250 by 250 pixels; brightfield, 40× oil-immersion objective; bone marrow aspirate smear: 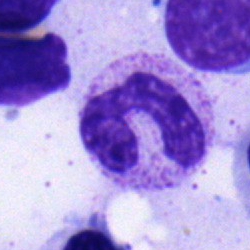
Q: Identify the cell.
A: Stab cell.